Bone marrow aspirate smear. May-Grünwald-Giemsa/Pappenheim stain.
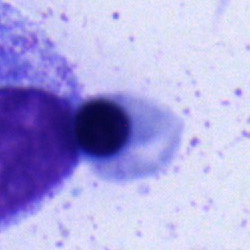 Showing a normoblast.